Peripheral blood film.
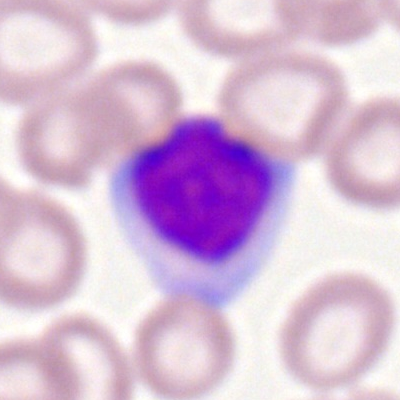This is a lymphocyte.